Bone marrow smear: 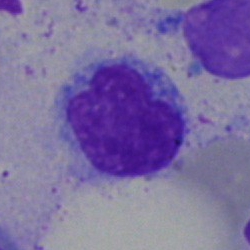

Classification = lymphocyte.